Bone marrow aspirate smear: 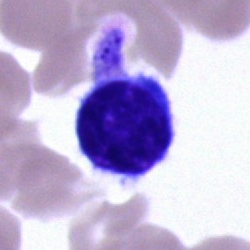

{"cell_type": "lymphocyte", "lineage": "lymphoid"}